MGG stain · 360×363 px · peripheral blood smear:
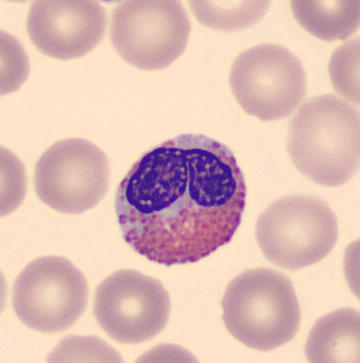
The morphological class is eosinophil.